Bone marrow aspirate smear — 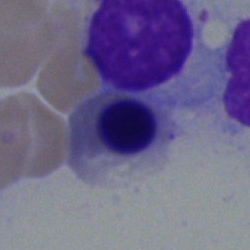

Morphology consistent with an erythroblast.